Bone marrow smear.
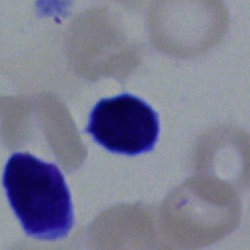 Cell at the center identified as a lymphocyte.